Bone marrow aspirate smear.
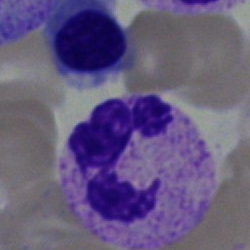Morphological class — polymorphonuclear neutrophil.